Field centered on one cell. Bone marrow aspirate smear. Pappenheim-stained:
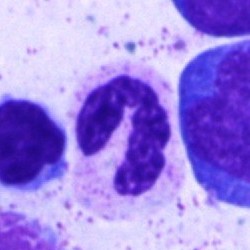 Showing a polymorphonuclear neutrophil.